May-Grünwald-Giemsa stain; 250 by 250 pixels; bone marrow aspirate smear
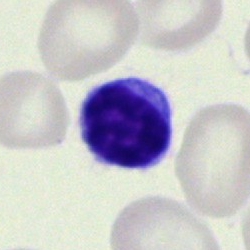
Morphology consistent with a lymphocyte.